Bone marrow smear. 40× objective, oil immersion:
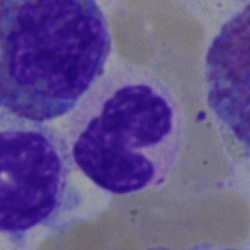This is a neutrophil (band).